250×250 px. Bone marrow smear:
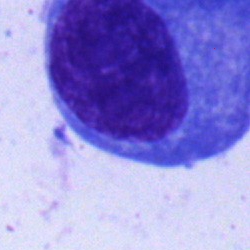

Q: What cell is this?
A: This is a plasmacyte.